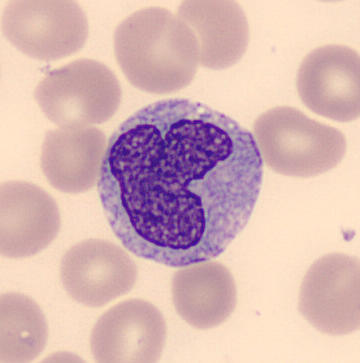
Classification: monocyte. Peripheral blood film.